Bone marrow smear — 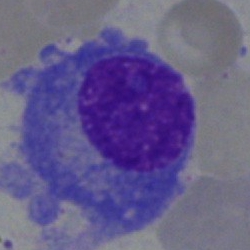 The cell shown is a plasmacyte.